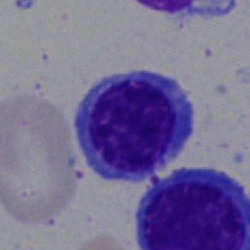Single-cell crop from a bone marrow smear: nucleated red cell.